Bone marrow smear.
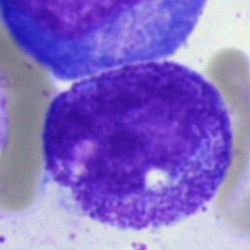

Specimen: bone marrow smear.
Classification: promyelocyte.
Lineage: myeloid.